250 by 250 pixels. Bone marrow smear. Cropped around one cell — 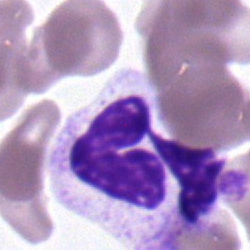 Cell: myelocyte.